Bone marrow aspirate smear.
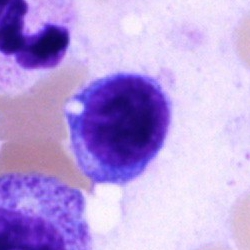 Q: What cell is this?
A: This is a lymphocyte.